Field centered on one cell; bone marrow smear
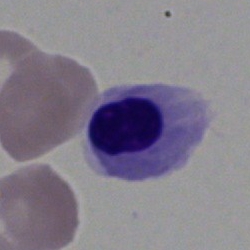

Specimen: bone marrow aspirate smear.
Classification: nucleated red cell.
Lineage: erythroid.